Bone marrow aspirate smear.
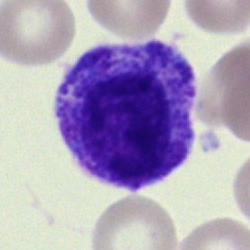 {"cell_type": "myelocyte", "lineage": "myeloid"}